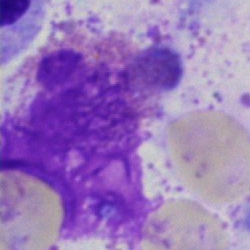 An artifact.